Bone marrow smear.
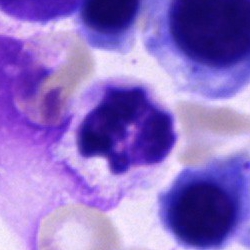

Specimen: bone marrow aspirate smear.
Cell type: neutrophil (segmented).
Lineage: myeloid.